Peripheral blood smear
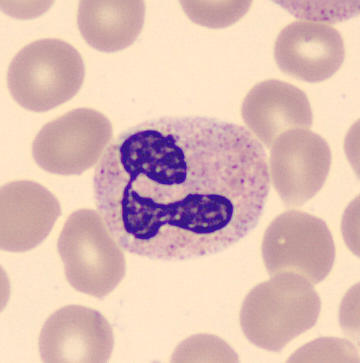

{"cell_type": "segmented neutrophil", "lineage": "myeloid"}